Bone marrow smear. Image size 250×250. 40× objective, oil immersion
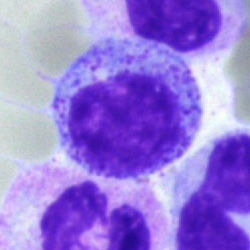

Impression — myelocyte.